Bone marrow smear; brightfield microscopy, 40× oil immersion: 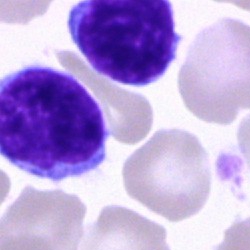

Cell type = lymphocyte.